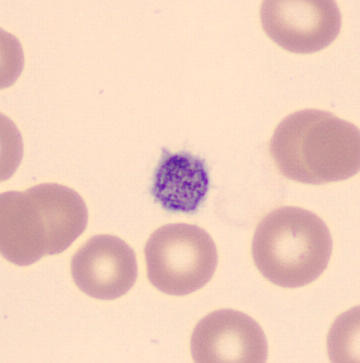Identified as a platelet.

Image: Peripheral blood film · imaged on a CellaVision DM96 analyser.